Bone marrow aspirate smear
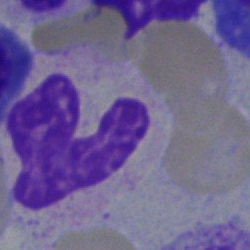

Classification: stab cell.